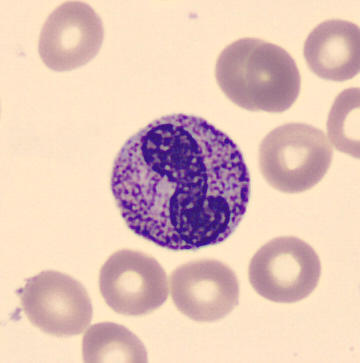Image: Single-cell crop. Specimen: peripheral blood film.
Classification: stab cell.
Lineage: myeloid.